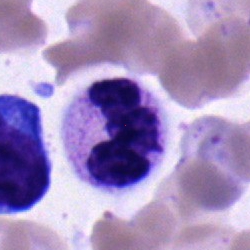

Specimen: bone marrow aspirate smear.
Morphological class: polymorphonuclear neutrophil.
Lineage: myeloid.